Bone marrow smear — 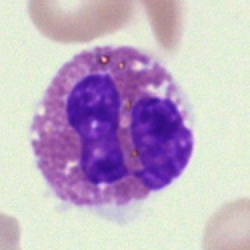This is an eosinophilic granulocyte.